Bone marrow aspirate smear:
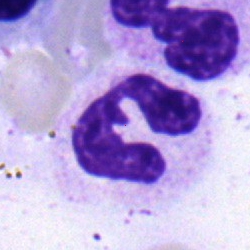
Specimen: bone marrow smear.
Morphological class: polymorphonuclear neutrophil.